Bone marrow smear: 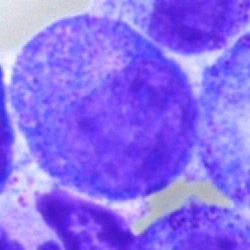The cell type is promyelocyte.